40× oil immersion. Bone marrow aspirate smear: 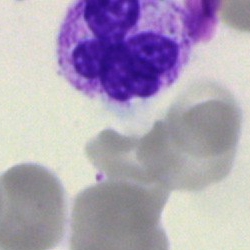
Polymorphonuclear neutrophil.